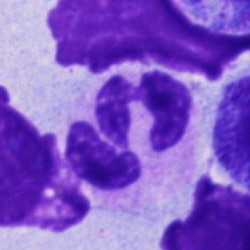

Morphological class — polymorphonuclear neutrophil.